Bone marrow aspirate smear:
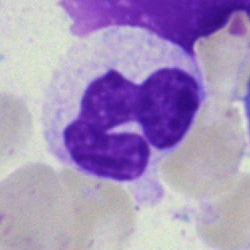Showing a neutrophil (segmented).